Bone marrow aspirate smear; field centered on one cell
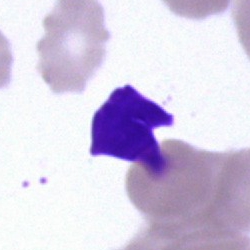

The cell is artefact.